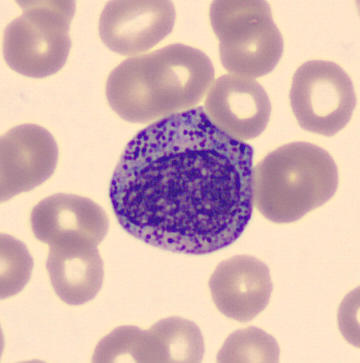 Acquisition: Automated cell imaging (CellaVision DM96) · May-Grünwald-Giemsa-stained · peripheral blood smear.
Cell — promyelocyte.